Bone marrow smear:
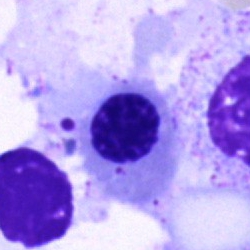Showing a nucleated red cell.